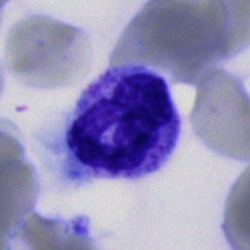 A neutrophil (segmented).